Bone marrow smear; May-Grünwald-Giemsa/Pappenheim stain:
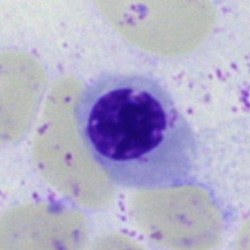
Morphology — normoblast.